Bone marrow smear.
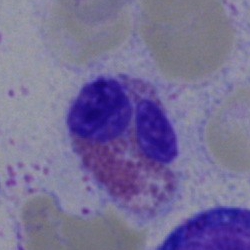

Morphology consistent with an eosinophilic granulocyte.